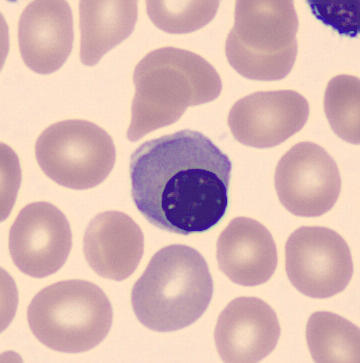
Morphological class = normoblast.